Peripheral blood film:
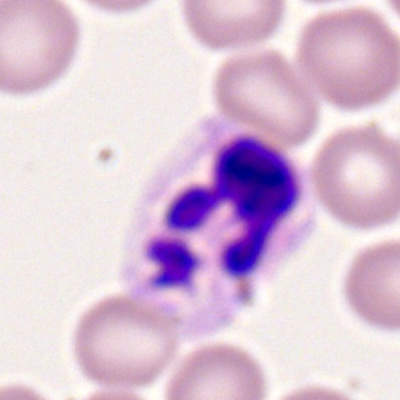

The classification is neutrophil (segmented).